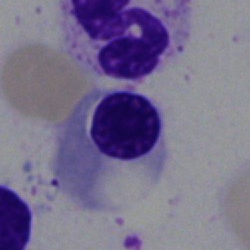 Bone marrow smear showing a nucleated red cell.